250×250 · cell of interest centered in the field · bone marrow aspirate smear: 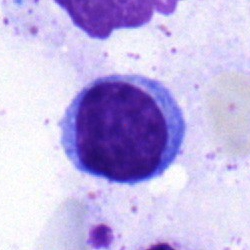 Lymphocyte.